Bone marrow aspirate smear · 250×250 px — 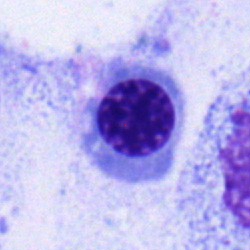 A normoblast.